Bone marrow smear — 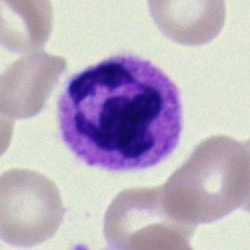
Q: What is shown here?
A: A polymorphonuclear neutrophil.